Bone marrow aspirate smear
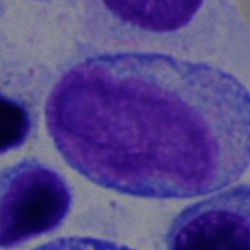

Impression → blast.